Bone marrow smear; 40× objective, oil immersion; cropped around one cell.
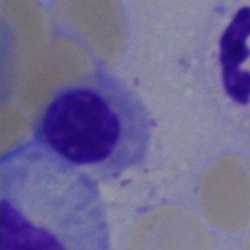 Morphology → erythroblast.